Bone marrow smear
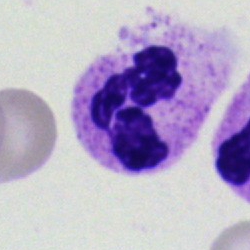

Morphology consistent with a polymorphonuclear neutrophil.